May-Grünwald-Giemsa stain. 250 by 250 pixels. Bone marrow aspirate smear: 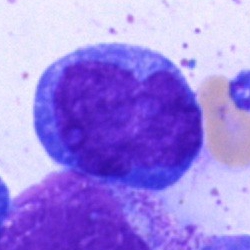

Cell at the center identified as a blast.